Bone marrow smear:
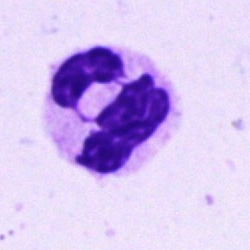

The cell shown is a segmented neutrophil.